Bone marrow aspirate smear.
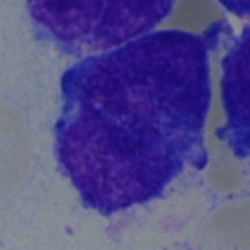Specimen: bone marrow smear.
Morphological class: blast.